Bone marrow smear — 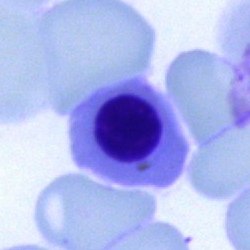 Morphological class — nucleated red blood cell.